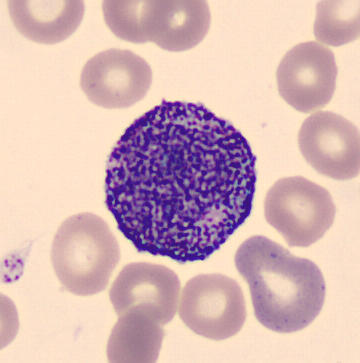 Preparation: Peripheral blood smear. Morphology consistent with a promyelocyte.